Bone marrow smear
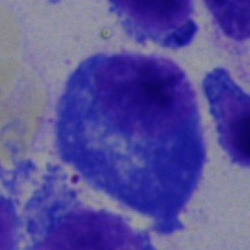

Morphology — plasma cell.